Single-cell crop; bone marrow aspirate smear.
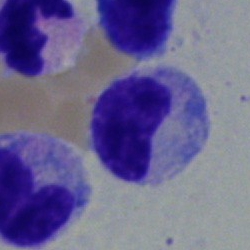

Q: Which cell type is shown here?
A: A metamyelocyte.